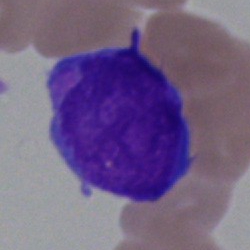

Classification — blast cell.